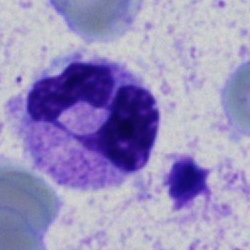Cell at the center identified as a polymorphonuclear neutrophil.